Bone marrow smear; 40× objective, oil immersion
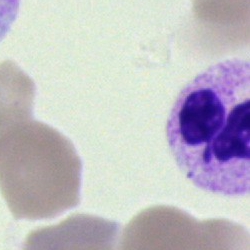

Q: Identify the cell.
A: A segmented neutrophil.